Bone marrow smear · Pappenheim-stained.
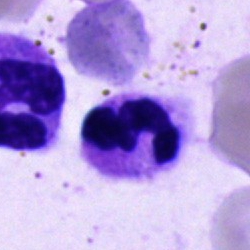 Specimen: bone marrow smear.
Cell type: segmented neutrophil.
Lineage: myeloid.